Bone marrow aspirate smear — 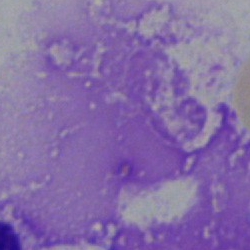An artefact.